Bone marrow smear
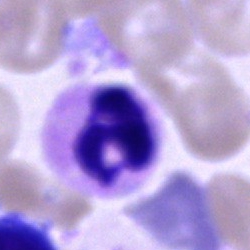

{"cell_type": "segmented neutrophil"}